Cell of interest centered in the field. Bone marrow aspirate smear
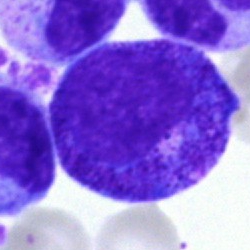
Morphology — promyelocyte.